Bone marrow smear · cell of interest centered in the field · May-Grünwald-Giemsa stain — 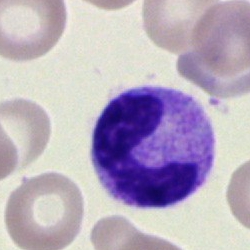Morphology consistent with a neutrophil (segmented).